Bone marrow aspirate smear:
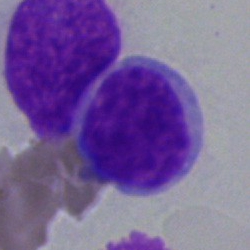Q: What type of cell is this?
A: Blast.